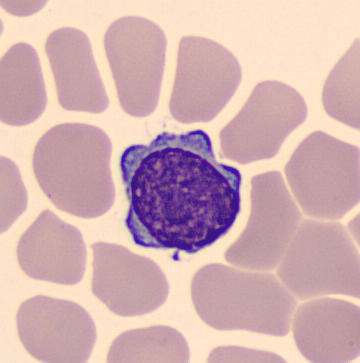Q: Identify the cell.
A: A lymphocyte. Image: Peripheral blood smear.